Bone marrow aspirate smear:
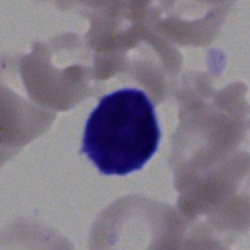

Q: What cell is this?
A: Lymphocyte.